Bone marrow aspirate smear — 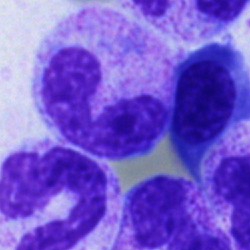
Q: What is the morphological classification of this cell?
A: Neutrophil (band).